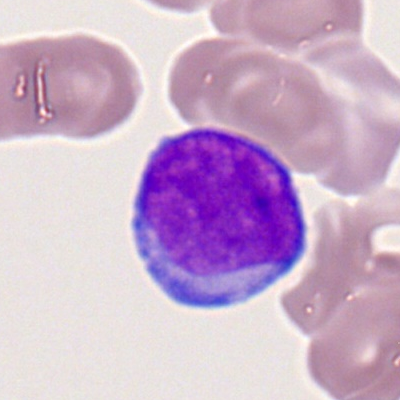
Morphological class = myeloblast.